Bone marrow smear; field centered on one cell — 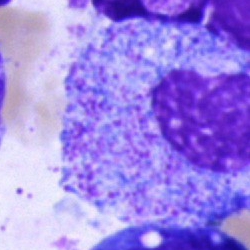
Cell at the center identified as a promyelocyte.